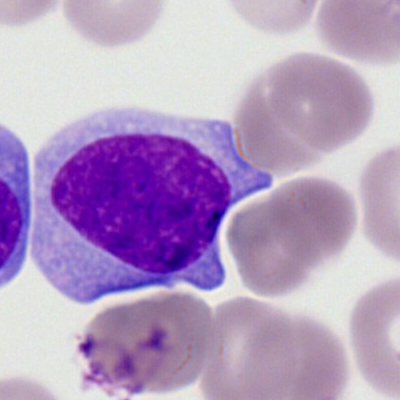

Q: What is shown here?
A: It is a myeloblast.